Bone marrow smear:
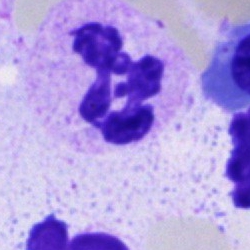
Morphology consistent with a segmented neutrophil.